Pappenheim-stained; bone marrow aspirate smear — 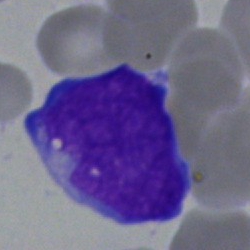This is a blast.